Bone marrow smear. Cell of interest centered in the field:
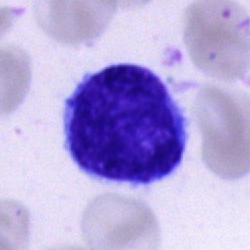Cell: unidentifiable cell.